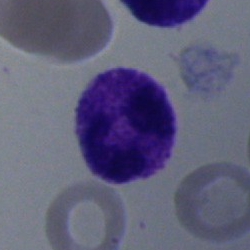

Specimen: bone marrow aspirate smear.
Classification: polymorphonuclear neutrophil.